Bone marrow aspirate smear; 250×250:
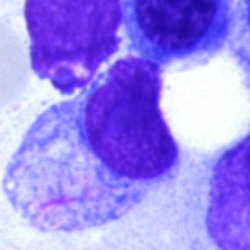
Q: What is shown here?
A: It is an artefact.